Bone marrow aspirate smear — 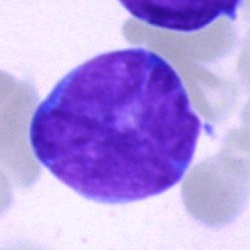The cell is blast cell.